Peripheral blood film
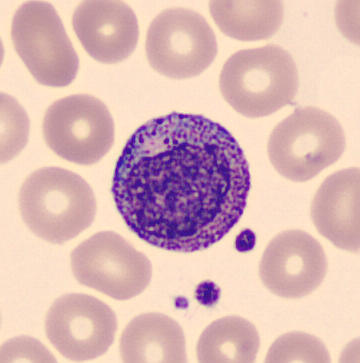

Myelocyte.